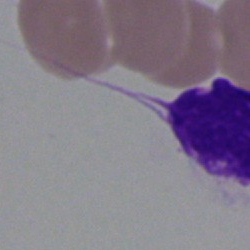 Bone marrow smear showing an artefact.